Image size 360×363. Imaged on a CellaVision DM96 analyser. Peripheral blood film:
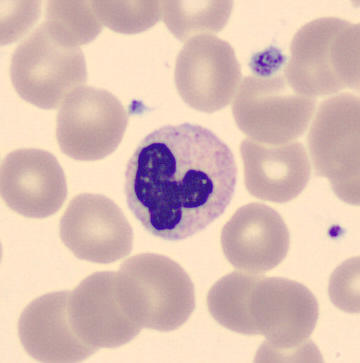

The cell shown is a segmented neutrophil.